Bone marrow aspirate smear — 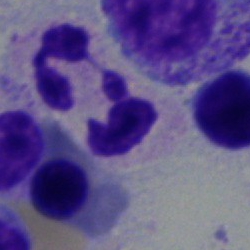
Classification = segmented neutrophil.